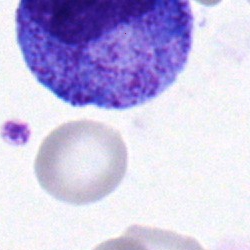
Specimen: bone marrow smear.
Classification: promyelocyte.
Lineage: myeloid.